Bone marrow aspirate smear: 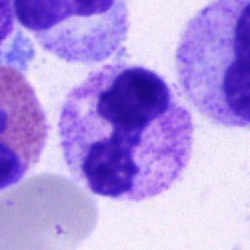Q: What is shown here?
A: A neutrophil (segmented).